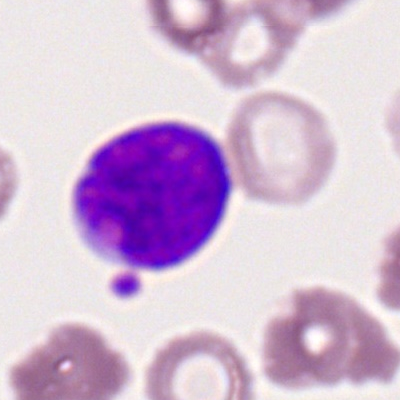A myeloid blast on a peripheral blood smear.